May-Grünwald-Giemsa/Pappenheim stain · bone marrow smear — 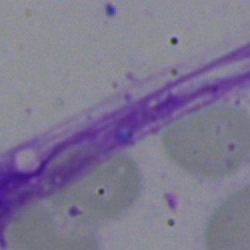Morphology consistent with an artefact.